MGG-stained; bone marrow aspirate smear:
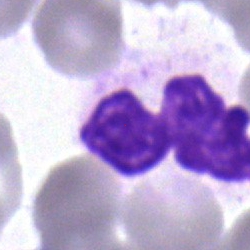

Q: Identify the cell.
A: A segmented neutrophil.